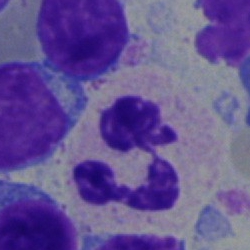Impression → neutrophil (segmented).